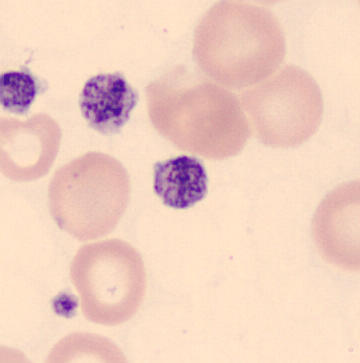

MGG stain. Peripheral blood smear. CellaVision DM96. Morphology — thrombocyte.